Bone marrow aspirate smear: 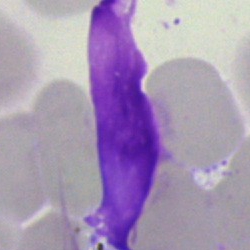
Q: What is shown here?
A: It is an artifact.